Bone marrow smear. Brightfield microscopy, 40× oil immersion.
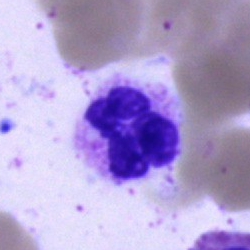 Cell at the center identified as a segmented neutrophil.